Bone marrow aspirate smear. 250×250:
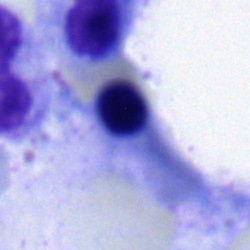 Q: What cell is this?
A: Nucleated red cell.